Bone marrow smear:
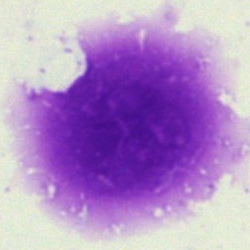Specimen: bone marrow smear.
Cell: artifact.